Brightfield, 40× oil-immersion objective · bone marrow aspirate smear · field centered on one cell — 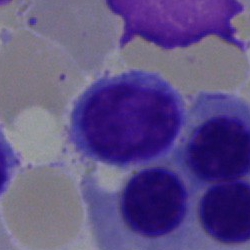

Cell = lymphocyte.